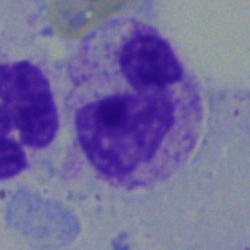

Morphology — segmented neutrophil.